250 by 250 pixels · brightfield microscopy, 40× oil immersion · bone marrow aspirate smear:
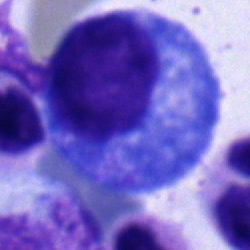Q: What type of cell is this?
A: Progranulocyte.